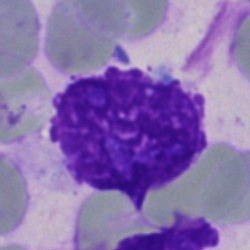

Showing an artefact.